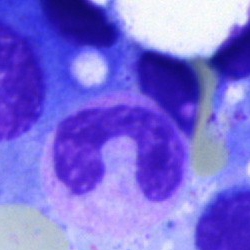Specimen: bone marrow smear.
Morphological class: band-form neutrophil.
Lineage: myeloid.